Peripheral blood film:
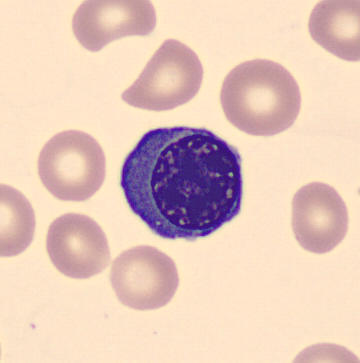The cell type is nucleated red blood cell.